Peripheral blood film — 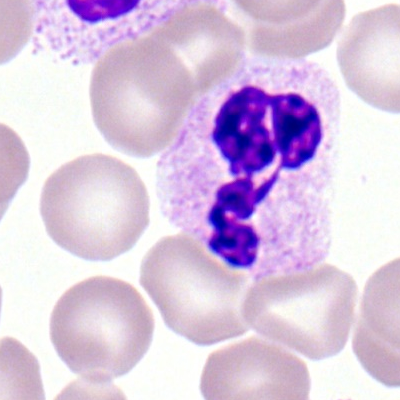 This is a polymorphonuclear neutrophil.